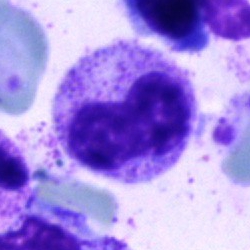

A metamyelocyte on a bone marrow smear.